Bone marrow aspirate smear: 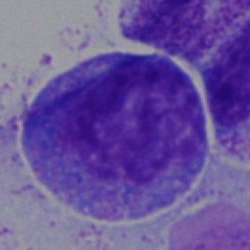

Cell — progranulocyte.